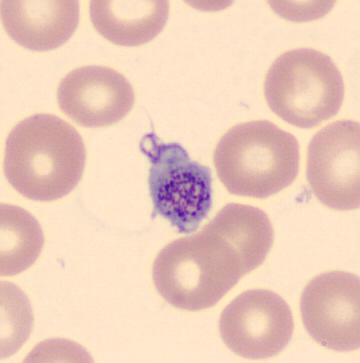 Q: What is this?
A: This is a platelet (thrombocyte).

Peripheral blood film. Automated cell imaging (CellaVision DM96).